May-Grünwald-Giemsa/Pappenheim stain; bone marrow aspirate smear
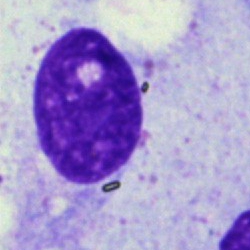 Classification: artefact.